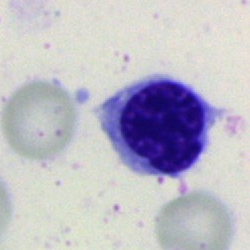

Single-cell crop from a bone marrow smear: nucleated red blood cell.